Bone marrow aspirate smear. Pappenheim-stained:
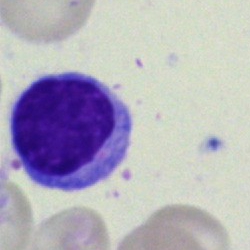 Cell at the center identified as a lymphocyte.